Bone marrow aspirate smear. Single-cell crop:
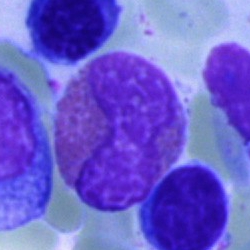 Q: Which cell type is shown here?
A: An eosinophilic granulocyte.